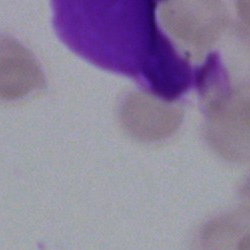
Cell type = artefact.